Brightfield, 40× oil-immersion objective · bone marrow smear — 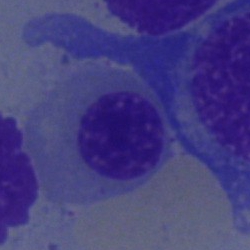Q: Identify the cell.
A: An erythroblast.